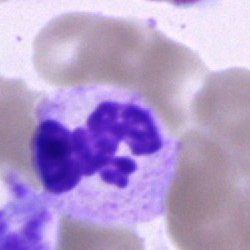 Morphology — neutrophil (segmented).